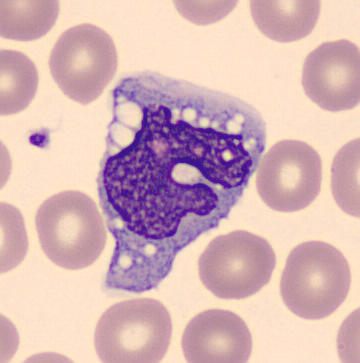

Morphology — monocyte.
Peripheral blood smear. Cropped around one cell.